Bone marrow aspirate smear — 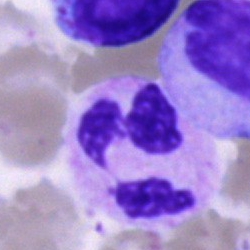Classification = neutrophil (segmented).